Peripheral blood smear — 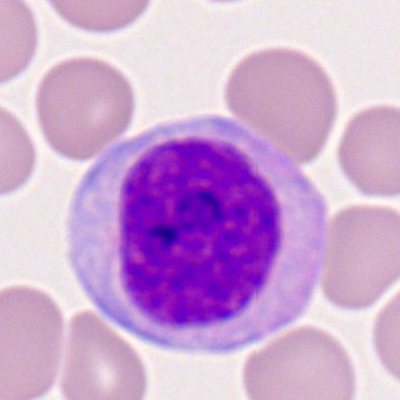 Q: What type of cell is this?
A: A monocyte.